Bone marrow aspirate smear.
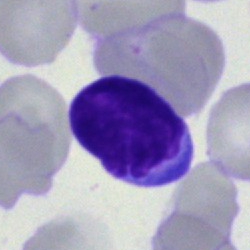Q: Which cell type is shown here?
A: Lymphocyte.